Bone marrow smear.
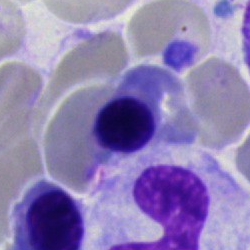
Erythroblast.